Bone marrow smear; 40× oil immersion: 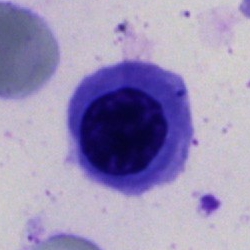 This is an erythroblast.